Bone marrow smear:
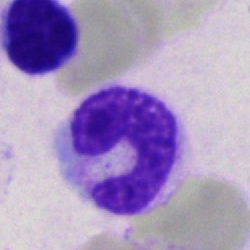The cell is stab cell.